Bone marrow smear: 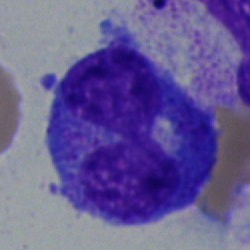
Morphological class: promyelocyte.